Bone marrow smear
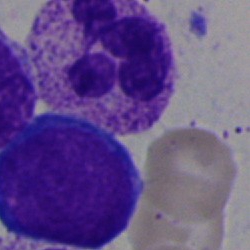

Morphology → neutrophil (segmented).